Bone marrow smear:
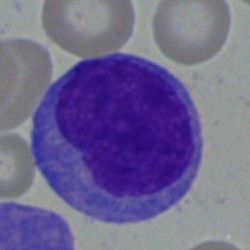Q: What cell is this?
A: Blast.